Bone marrow smear — 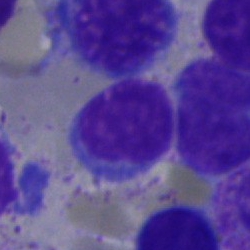 Morphological class — lymphocyte.